Bone marrow aspirate smear. 40× objective, oil immersion.
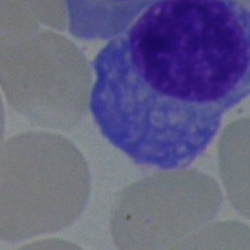Classification = plasma cell.